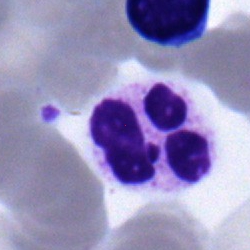
Classification — neutrophil (segmented).